Bone marrow smear · cropped around one cell.
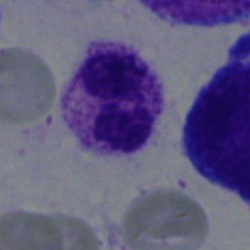

The cell shown is a neutrophil (segmented).